Bone marrow smear. Image size 250×250: 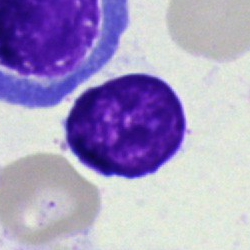
This is an artefact.